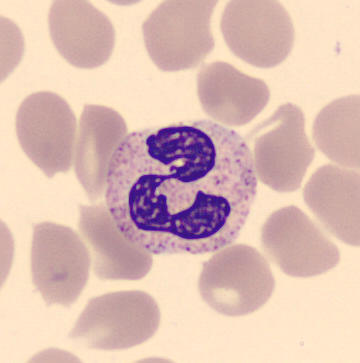

Showing a neutrophil (segmented). Peripheral blood film · May-Grünwald-Giemsa-stained.